Bone marrow smear: 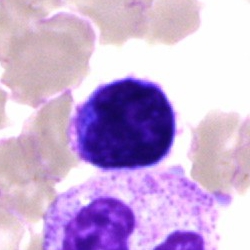The cell shown is a lymphocyte.